Bone marrow aspirate smear · 40× oil immersion
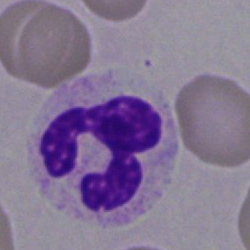
Q: Which cell type is shown here?
A: This is a polymorphonuclear neutrophil.